Bone marrow aspirate smear
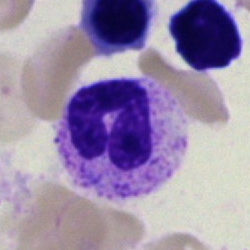
Segmented neutrophil.